Bone marrow smear — 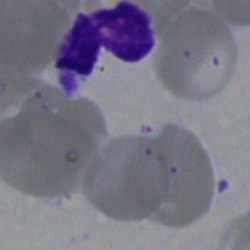
The cell shown is an artifact.